Bone marrow smear
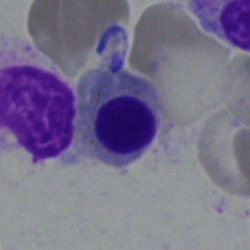

Cell — normoblast.